May-Grünwald-Giemsa/Pappenheim stain · 250×250 · bone marrow aspirate smear — 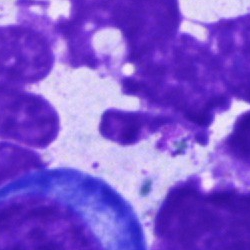Q: What is shown here?
A: It is an artifact.